Single-cell crop. Bone marrow aspirate smear: 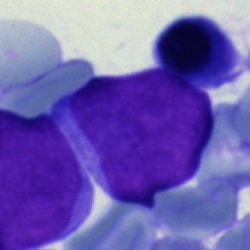 Impression — blast.